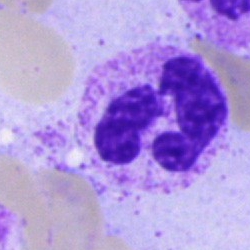
Classification: polymorphonuclear neutrophil.